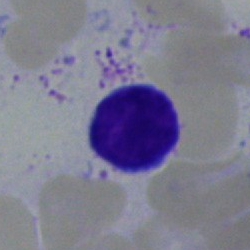Q: Identify the cell.
A: A lymphocyte.